Bone marrow aspirate smear — 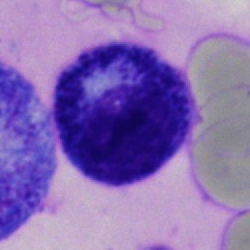Pronormoblast.